Bone marrow smear. Brightfield, 40× oil-immersion objective.
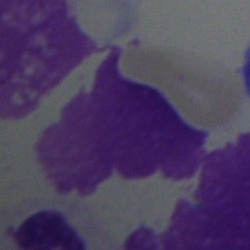

Showing an artifact.